Bone marrow aspirate smear — 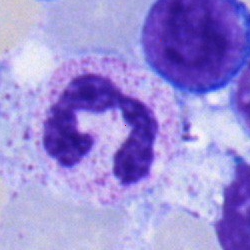

Impression → segmented neutrophil.